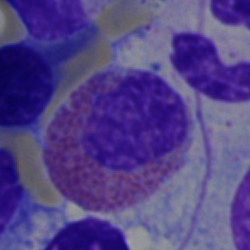
Single-cell crop from a bone marrow smear: eosinophil.